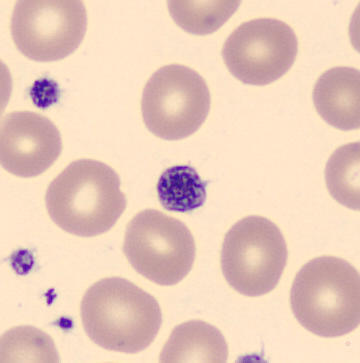
Peripheral blood film; 360×363.
Morphology — platelet (thrombocyte).